Bone marrow aspirate smear — 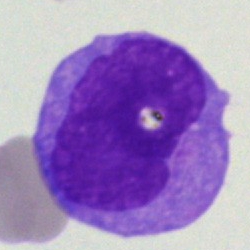 A blast cell.